Peripheral blood film · Romanowsky stain.
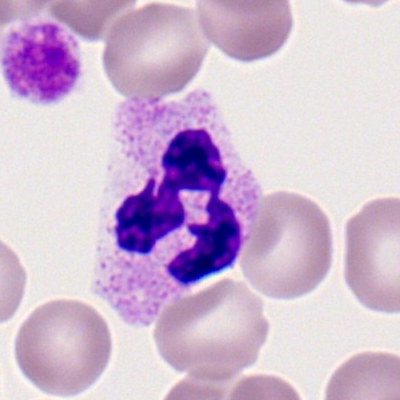
Segmented neutrophil.